Bone marrow aspirate smear · brightfield, 40× oil-immersion objective
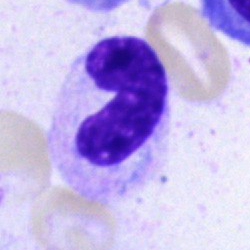Q: What cell is this?
A: It is a stab cell.